Bone marrow smear.
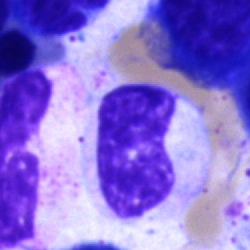

Q: Identify the cell.
A: It is a band neutrophil.